Peripheral blood smear:
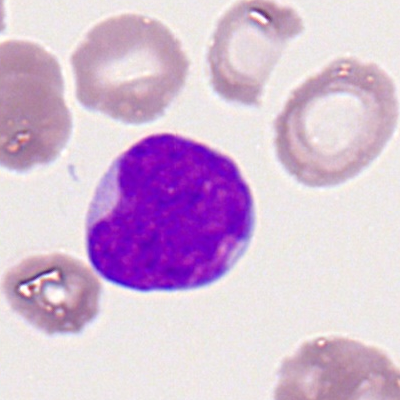 Q: What type of cell is this?
A: A myeloid blast.